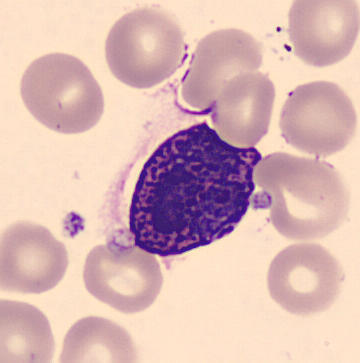 Image: Peripheral blood smear. MGG stain. Morphological class = basophilic granulocyte.